Bone marrow aspirate smear:
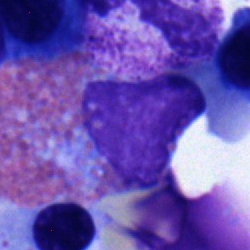 Morphology → eosinophil.